250×250 px; bone marrow smear.
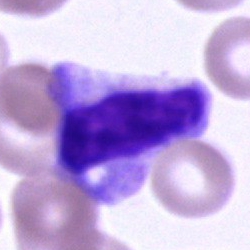
Q: What is the morphological classification of this cell?
A: An unidentifiable cell.